Bone marrow aspirate smear; 250×250; MGG-stained.
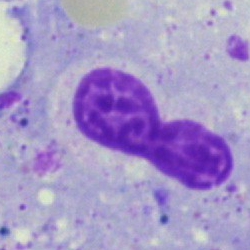An artefact.